Bone marrow smear
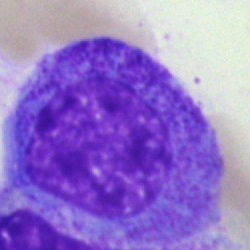

Classification — pronormoblast.